Bone marrow aspirate smear · 250×250 px — 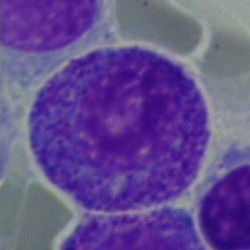
Impression — myelocyte.